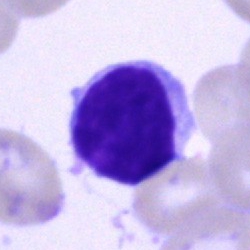

Q: Identify the cell.
A: Lymphocyte.